Bone marrow smear
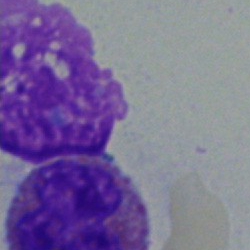Cell at the center identified as an eosinophil.